Brightfield microscopy, 40× oil immersion · bone marrow smear · cell of interest centered in the field: 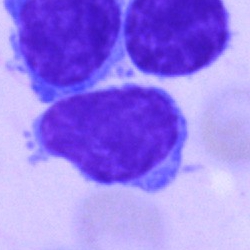
Cell type — lymphocyte.